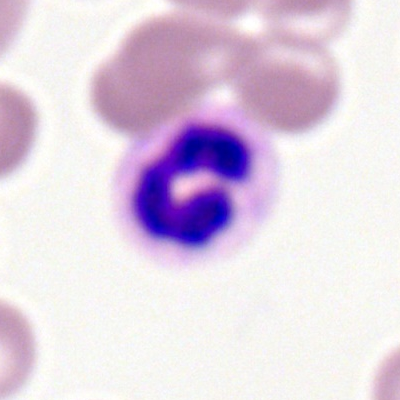

Cell at the center identified as a segmented neutrophil.